40× objective, oil immersion · bone marrow smear.
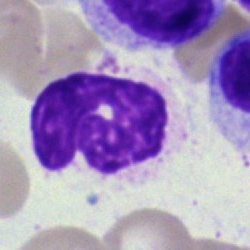
Q: What is shown here?
A: This is an artefact.